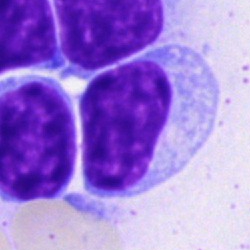 A lymphocyte.